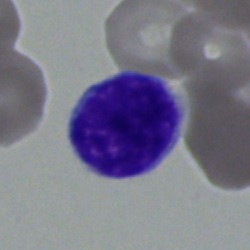 The cell is lymphocyte.